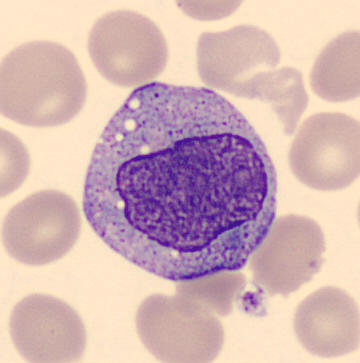Q: What is the morphological classification of this cell?
A: A promyelocyte.